Bone marrow aspirate smear: 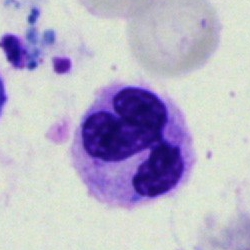

Specimen: bone marrow aspirate smear.
Cell type: polymorphonuclear neutrophil.